Bone marrow smear — 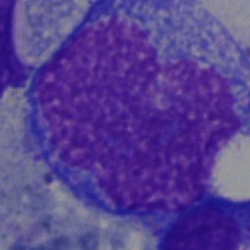

The cell shown is an artefact.